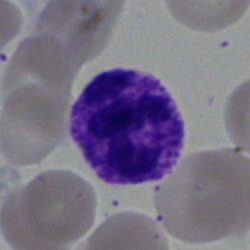
Cell type — polymorphonuclear neutrophil.